Bone marrow aspirate smear
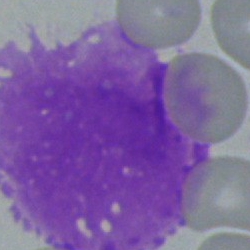

Cell at the center identified as an artifact.